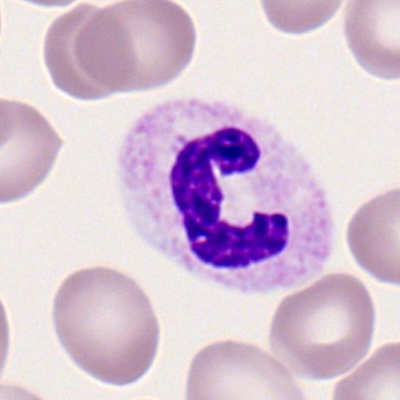Cell type = neutrophil (segmented).